Cropped around one cell · bone marrow smear: 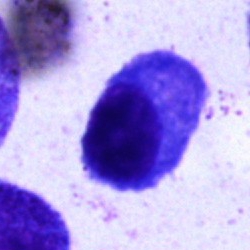

Cell type: plasmacyte.